Cropped around one cell; brightfield, 40× oil-immersion objective; bone marrow aspirate smear
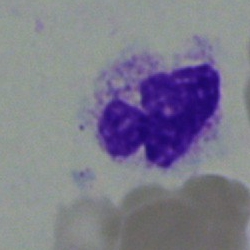Cell type = segmented neutrophil.